Bone marrow aspirate smear: 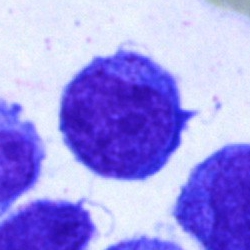Cell type: blast cell.